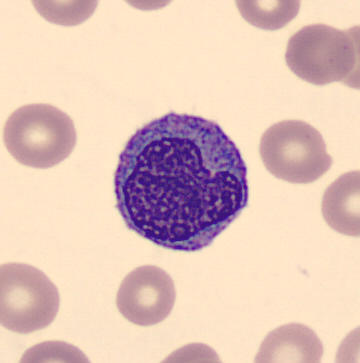 Q: Which cell type is shown here?
A: A monocyte.

Peripheral blood film. Field centered on one cell.